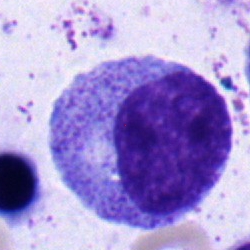
The cell shown is a myelocyte.